Bone marrow smear · cell of interest centered in the field.
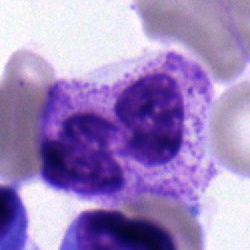

Q: What is shown here?
A: Polymorphonuclear neutrophil.